Bone marrow aspirate smear:
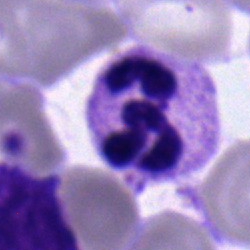 The cell shown is a neutrophil (segmented).